Bone marrow smear — 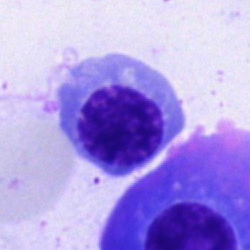 Nucleated red blood cell.